Bone marrow aspirate smear:
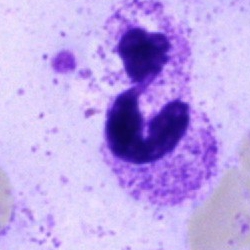 The cell shown is a segmented neutrophil.